250×250 px; bone marrow smear
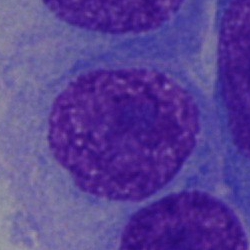{"cell_type": "plasmacyte", "lineage": "lymphoid"}